250×250 · bone marrow smear:
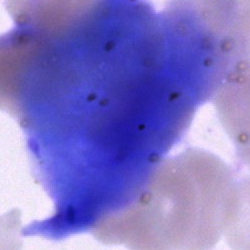Cell: artifact.